Bone marrow smear; 250×250 px: 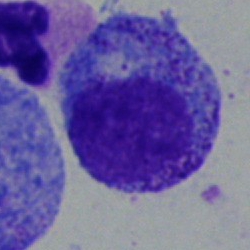
Morphology — myelocyte.